Bone marrow aspirate smear — 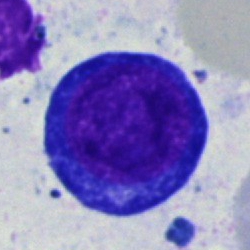This is a pronormoblast.